Bone marrow aspirate smear
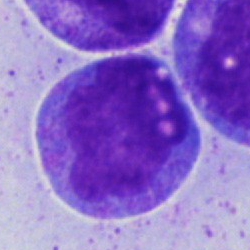Showing a blast.